250×250 · bone marrow aspirate smear: 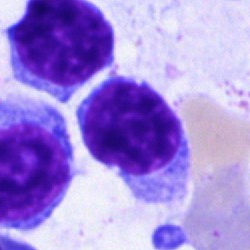 Specimen: bone marrow aspirate smear.
Morphological class: lymphocyte.
Lineage: lymphoid.